Bone marrow aspirate smear
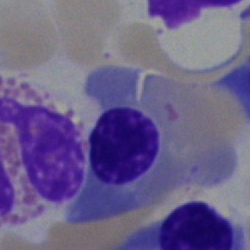

Cell type — nucleated red blood cell.